250×250; bone marrow aspirate smear; brightfield, 40× oil-immersion objective
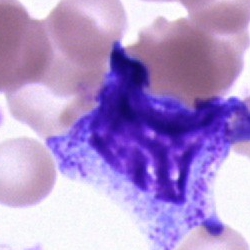 The cell is unidentifiable cell.